Bone marrow smear
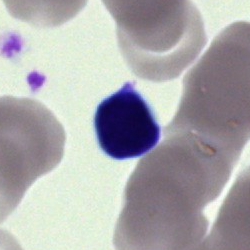This is an unidentifiable cell.